Bone marrow aspirate smear
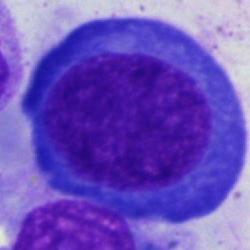Showing a pronormoblast.